Bone marrow aspirate smear; cropped around one cell: 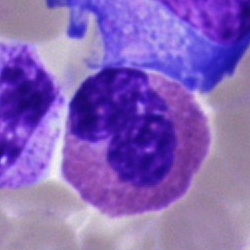
Q: Identify the cell.
A: This is an eosinophilic granulocyte.